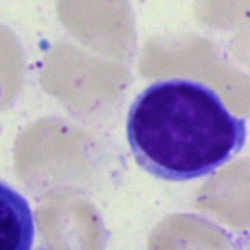
Lymphocyte.